MGG-stained. Bone marrow smear
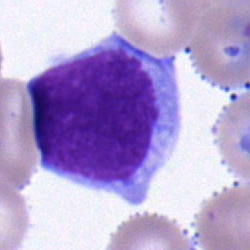 Q: What cell is this?
A: This is a blast.